Romanowsky-type stain · peripheral blood film.
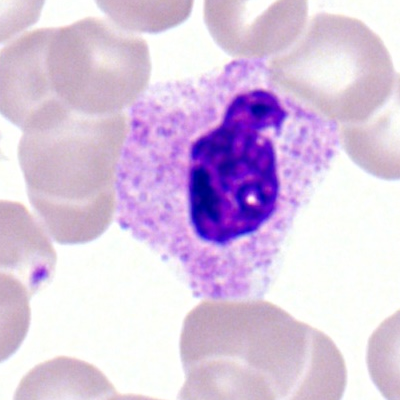
Specimen: peripheral blood film.
Cell type: polymorphonuclear neutrophil.
Lineage: myeloid.